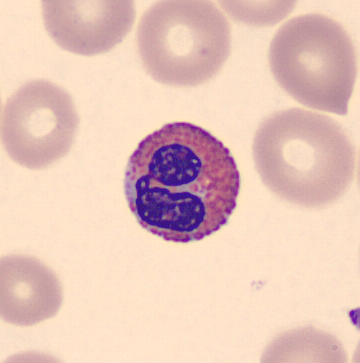

MGG-stained. Imaged on a CellaVision DM96 analyser. Peripheral blood film.

Cell = eosinophil.